Bone marrow smear. Cell of interest centered in the field. 250×250 px
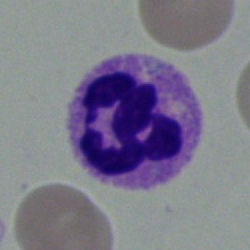

Cell at the center identified as a neutrophil (segmented).